Bone marrow aspirate smear:
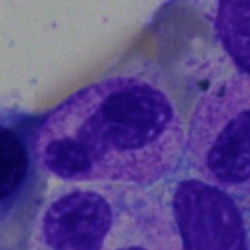Morphological class: segmented neutrophil.